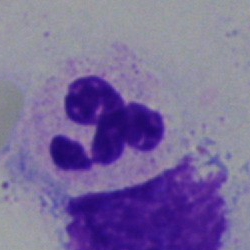This is a polymorphonuclear neutrophil.